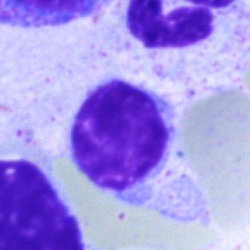Impression — lymphocyte.